Bone marrow smear:
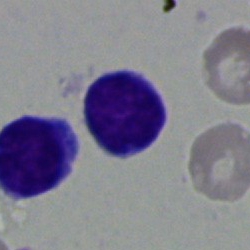

The cell is lymphocyte.